Bone marrow smear
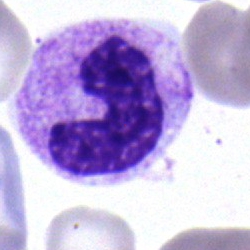
Classification: neutrophil (band).